250 by 250 pixels; bone marrow smear: 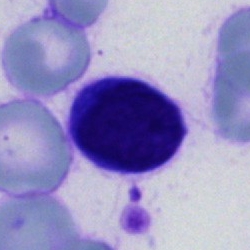 Cell type = unidentifiable cell.